Bone marrow aspirate smear. Cropped around one cell. Pappenheim-stained:
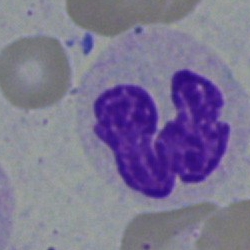
Showing a segmented neutrophil.